Single-cell crop; bone marrow aspirate smear — 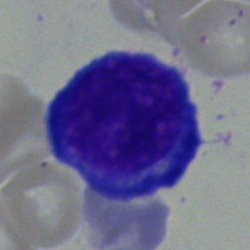Morphology — pronormoblast.